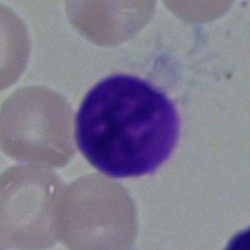
Morphological class: artefact.